Brightfield microscopy, 40× oil immersion; bone marrow aspirate smear — 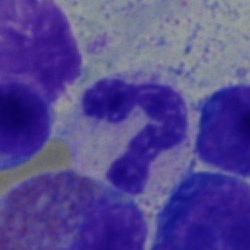Showing a segmented neutrophil.